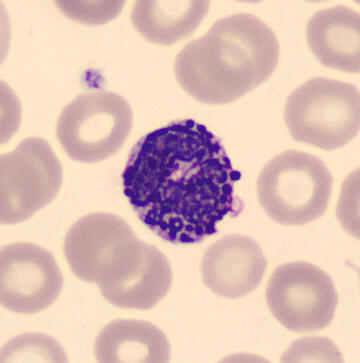
Basophil. Preparation: Peripheral blood smear; field centered on one cell.